40× oil immersion · bone marrow smear · 250 by 250 pixels: 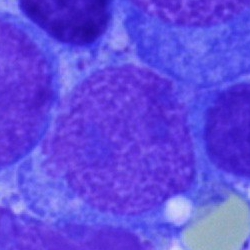

Cell = blast cell.